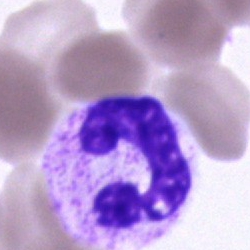

Q: What is shown here?
A: This is a polymorphonuclear neutrophil.